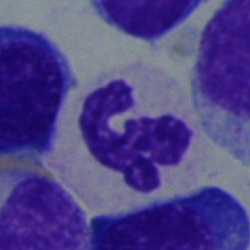

Cell — segmented neutrophil.